Bone marrow aspirate smear. Image size 250×250.
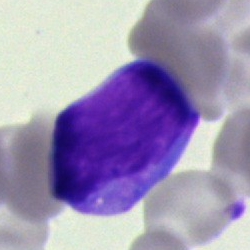 Cell type — blast.